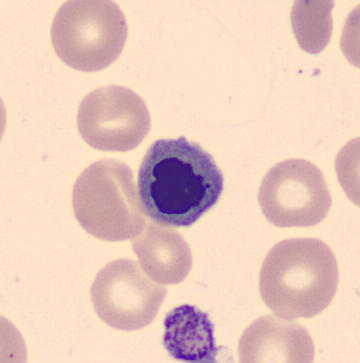
Classification — nucleated red blood cell.